Bone marrow aspirate smear. Cropped around one cell: 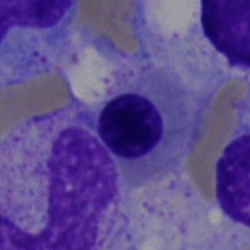

The cell shown is an erythroblast.